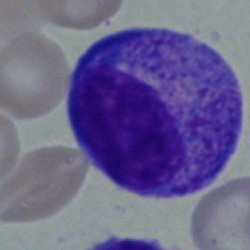 A progranulocyte on a bone marrow smear.